Bone marrow smear
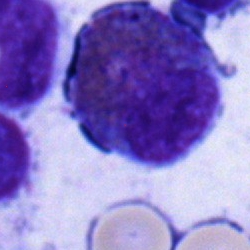

Showing an eosinophilic granulocyte.